Bone marrow smear. Cropped around one cell
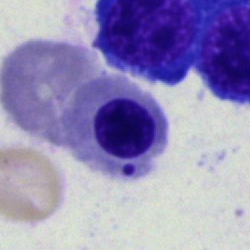

An erythroblast.